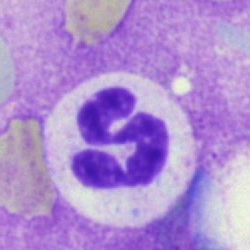Morphology → segmented neutrophil.